Bone marrow aspirate smear: 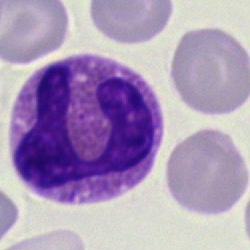

Morphology — eosinophil.